Bone marrow smear — 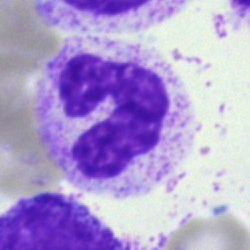 Neutrophil (band).